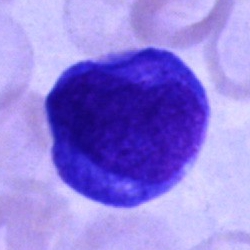
Morphology consistent with a blast.